May-Grünwald-Giemsa stain; bone marrow aspirate smear; 250 by 250 pixels:
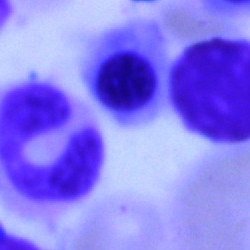
Specimen: bone marrow aspirate smear.
Morphological class: nucleated red blood cell.